Bone marrow aspirate smear:
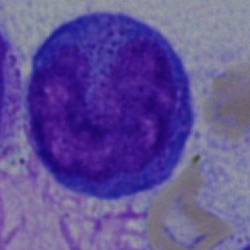
Q: What cell is this?
A: This is a progranulocyte.